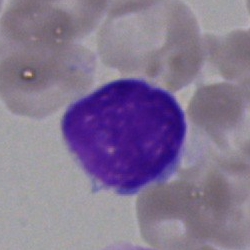Q: What is shown here?
A: This is a lymphocyte.